250×250 px · bone marrow aspirate smear: 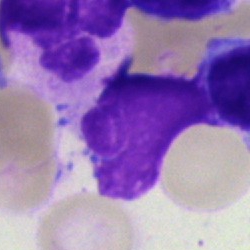Specimen: bone marrow aspirate smear.
Cell: artefact.